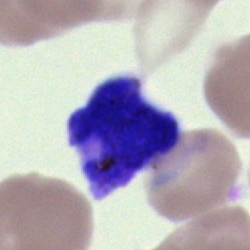

The morphological class is artifact.